Peripheral blood smear: 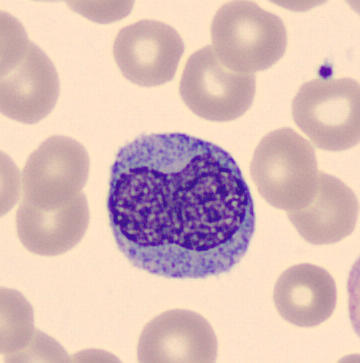The cell shown is a monocyte.